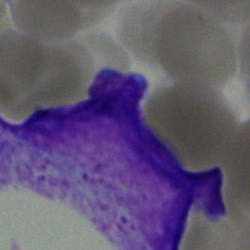 Bone marrow smear showing a blast cell.